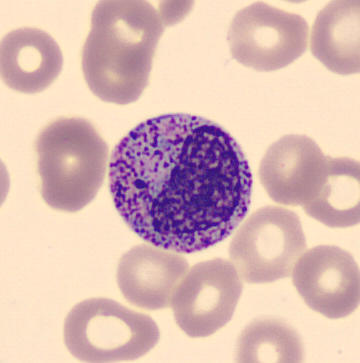

Peripheral blood film.
Q: Which cell type is shown here?
A: It is a metamyelocyte.